Bone marrow aspirate smear. Cropped around one cell: 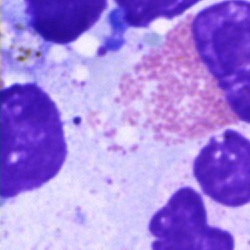

Q: What type of cell is this?
A: Unidentifiable cell.